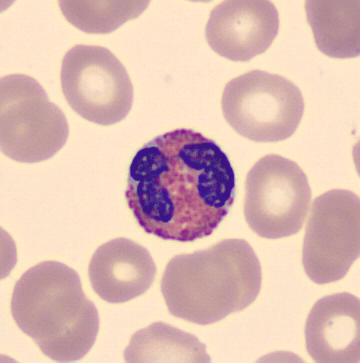
{"cell_type": "eosinophil", "lineage": "myeloid"}
Image: Peripheral blood smear.